250 by 250 pixels. Bone marrow aspirate smear. Brightfield, 40× oil-immersion objective.
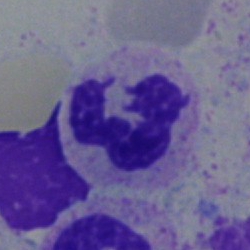 Classification = segmented neutrophil.